Bone marrow smear
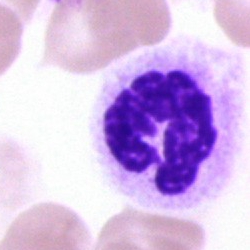Morphology consistent with a polymorphonuclear neutrophil.